Imaged on a CellaVision DM96 analyser; peripheral blood film — 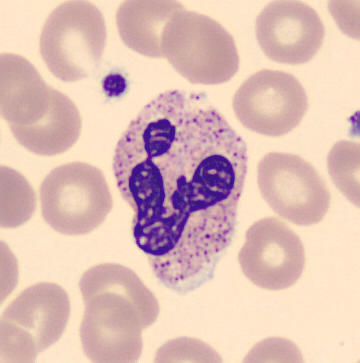 Cell: segmented neutrophil.